Cell of interest centered in the field. Bone marrow smear
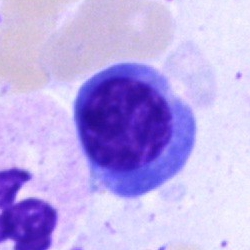 Q: What type of cell is this?
A: Erythroblast.